40× oil immersion · bone marrow aspirate smear
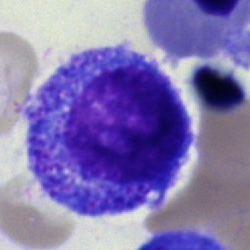 {"cell_type": "progranulocyte"}